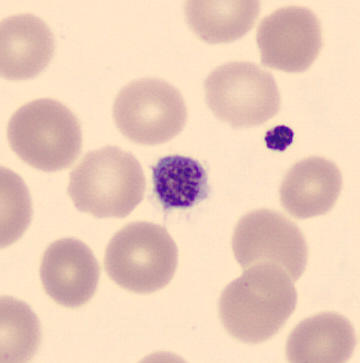

This is a platelet. Preparation: Peripheral blood film.